Bone marrow aspirate smear: 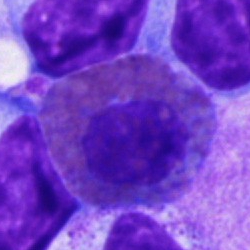{"cell_type": "eosinophilic granulocyte", "lineage": "myeloid"}